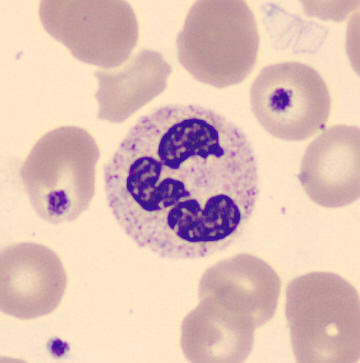 Impression — segmented neutrophil.